Bone marrow aspirate smear.
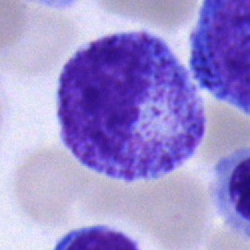

Morphology consistent with a myelocyte.